Peripheral blood smear:
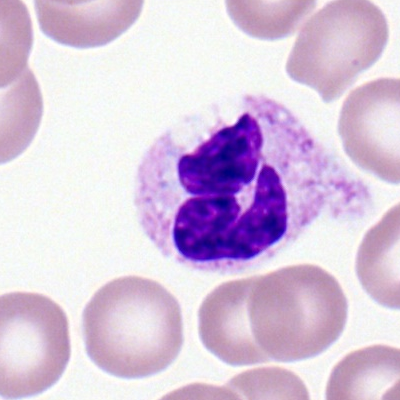
Classification: neutrophil (segmented).